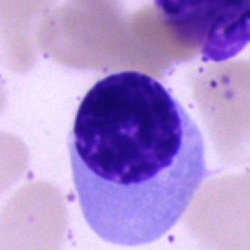 {"cell_type": "nucleated red cell"}